Bone marrow smear.
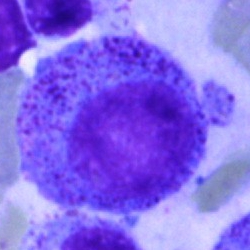
Impression — promyelocyte.